250×250; brightfield, 40× oil-immersion objective; bone marrow smear:
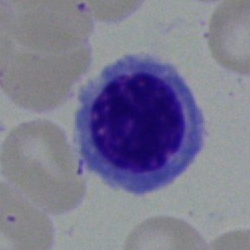

The cell shown is an erythroblast.